Cropped around one cell; bone marrow aspirate smear; brightfield, 40× oil-immersion objective: 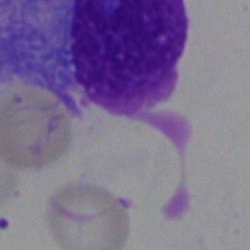 Q: What is shown here?
A: This is an artifact.